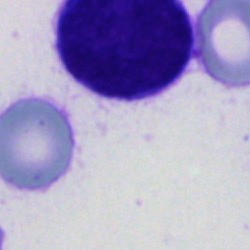Q: What is shown here?
A: This is an unidentifiable cell.